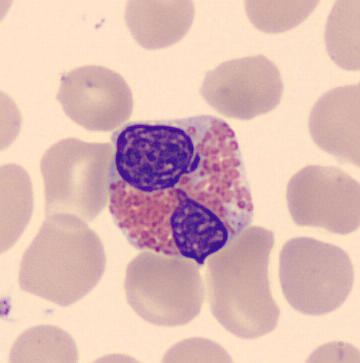Cell — eosinophilic granulocyte.

Acquisition: 360×363. Peripheral blood smear. MGG-stained.